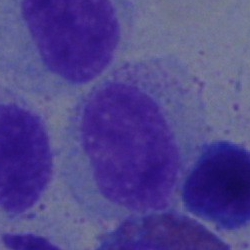
Bone marrow smear showing a myelocyte.